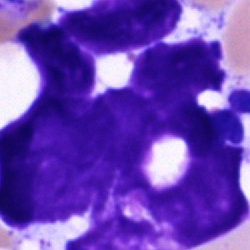

Q: What is shown here?
A: Artifact.